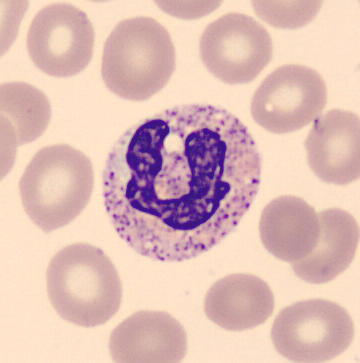
May Grünwald-Giemsa stain; peripheral blood smear.
Cell = segmented neutrophil.